Brightfield microscopy, 40× oil immersion · bone marrow smear · cropped around one cell.
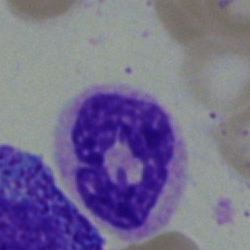 Cell — band-form neutrophil.